Romanowsky-stained. Peripheral blood film. 100× oil immersion.
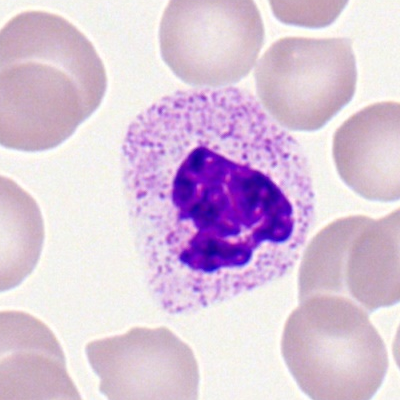Classification = polymorphonuclear neutrophil.